Bone marrow smear — 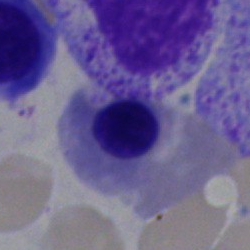

This is a nucleated red cell.